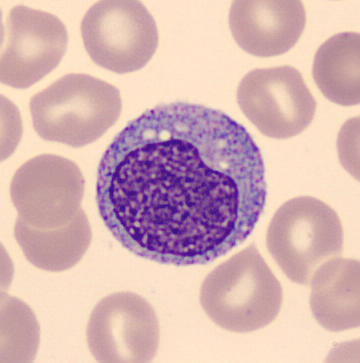Peripheral blood film.
Cell at the center identified as a monocyte.